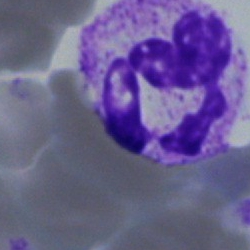
A segmented neutrophil.